Bone marrow smear · 40× oil immersion — 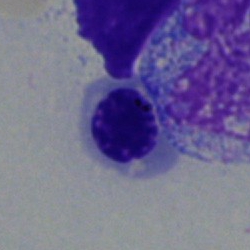
Specimen: bone marrow smear.
Morphological class: erythroblast.